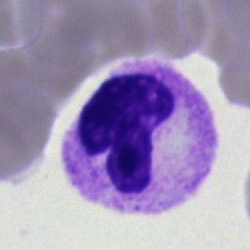
Impression → polymorphonuclear neutrophil.